Bone marrow smear
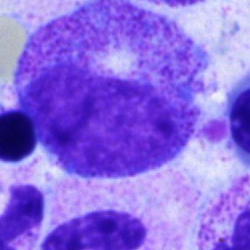
The cell type is myelocyte.